Bone marrow aspirate smear — 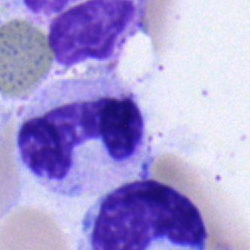
Q: Identify the cell.
A: It is a band-form neutrophil.